Bone marrow smear. 250 by 250 pixels — 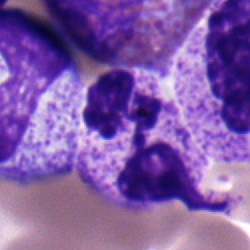Polymorphonuclear neutrophil.